Bone marrow aspirate smear · MGG-stained: 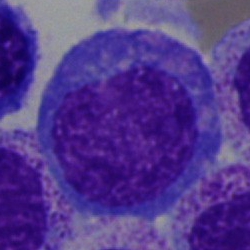 Cell at the center identified as a promyelocyte.